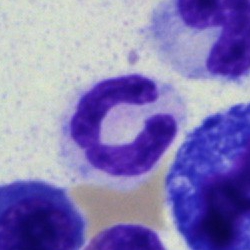Showing a polymorphonuclear neutrophil.